Bone marrow smear.
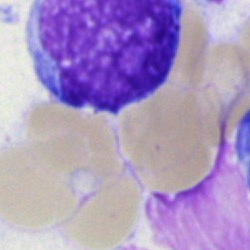
Morphology consistent with an unidentifiable cell.